Bone marrow aspirate smear — 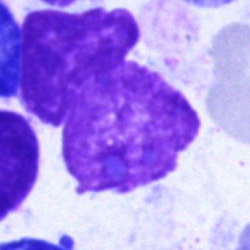{"cell_type": "artifact"}